Cell of interest centered in the field. 250 by 250 pixels. Bone marrow aspirate smear — 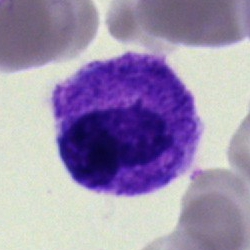Cell at the center identified as a neutrophil (band).